Bone marrow aspirate smear
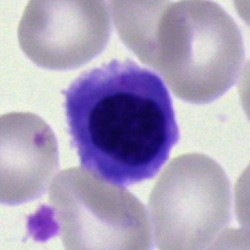

Morphology — normoblast.